Bone marrow aspirate smear: 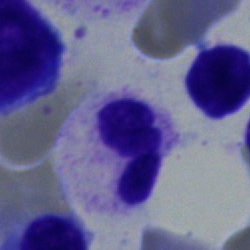
Morphology consistent with a polymorphonuclear neutrophil.